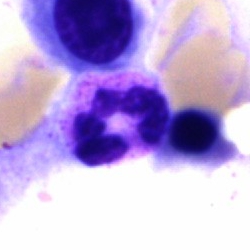
This is a polymorphonuclear neutrophil.